May-Grünwald-Giemsa stain; brightfield microscopy, 40× oil immersion; bone marrow aspirate smear: 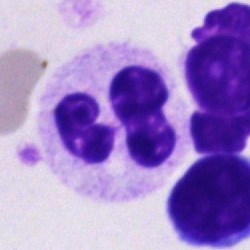 Q: What is the morphological classification of this cell?
A: This is a neutrophil (segmented).